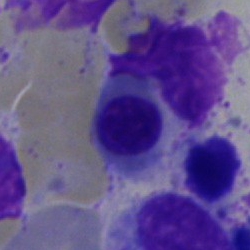The cell is nucleated red cell.